Cell of interest centered in the field; brightfield microscopy, 40× oil immersion; bone marrow aspirate smear.
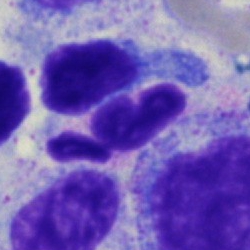 A segmented neutrophil.